Bone marrow aspirate smear: 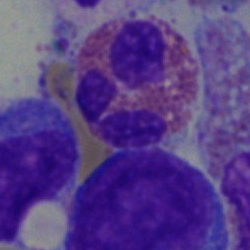
Q: What type of cell is this?
A: An eosinophilic granulocyte.